Bone marrow smear · May-Grünwald-Giemsa stain: 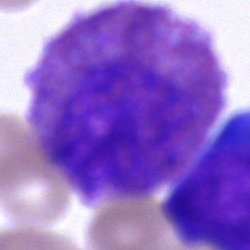 Cell: eosinophil.